100× oil immersion, 14.14 px/µm. Peripheral blood smear:
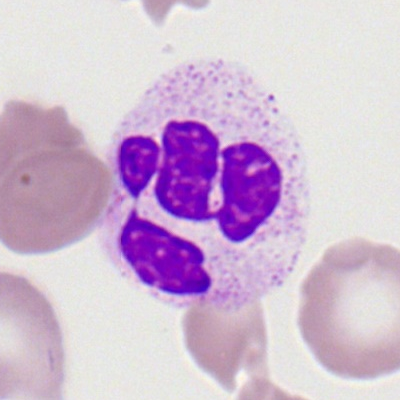 The cell shown is a polymorphonuclear neutrophil.